Bone marrow smear
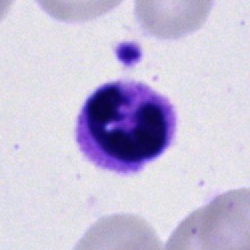Classification — polymorphonuclear neutrophil.